250×250 px; bone marrow smear
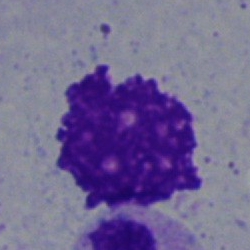
The cell shown is an artifact.